Bone marrow aspirate smear. Brightfield, 40× oil-immersion objective: 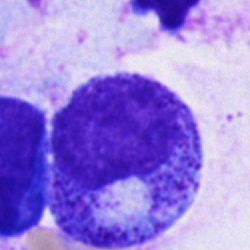 Q: Identify the cell.
A: Promyelocyte.